Bone marrow aspirate smear.
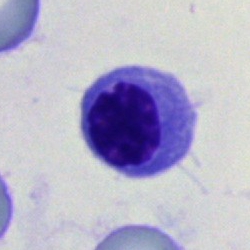Q: What cell is this?
A: It is a nucleated red cell.